Bone marrow aspirate smear. 250 by 250 pixels — 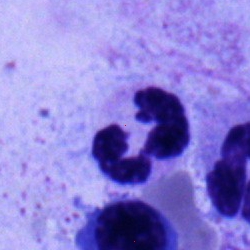 Impression — neutrophil (segmented).